Bone marrow smear
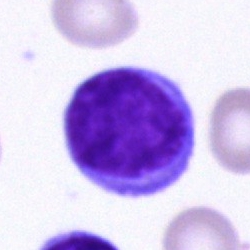
This is a lymphocyte.